Bone marrow smear.
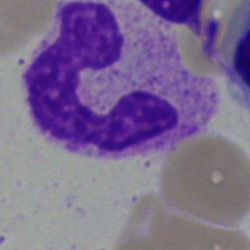
Q: What is shown here?
A: This is a stab cell.